Bone marrow smear:
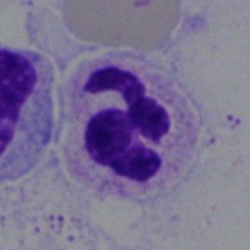
Impression → segmented neutrophil.